Bone marrow aspirate smear. MGG-stained: 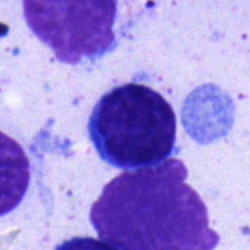

Specimen: bone marrow smear.
Classification: lymphocyte.
Lineage: lymphoid.